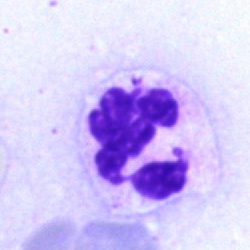
Morphological class: polymorphonuclear neutrophil.